Bone marrow aspirate smear
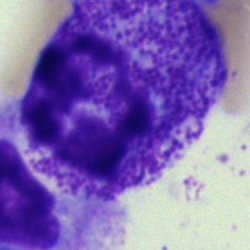
Cell at the center identified as a promyelocyte.